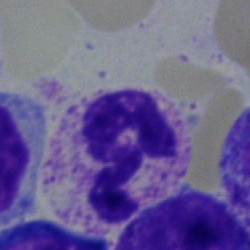
Cell: neutrophil (segmented).